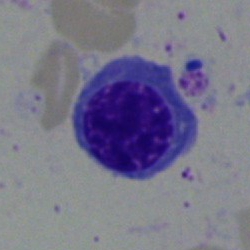 Morphological class = normoblast.